Bone marrow aspirate smear; 40× objective, oil immersion — 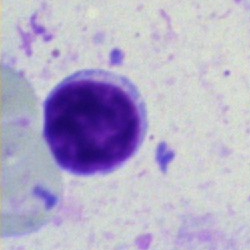
Cell type — lymphocyte.